Bone marrow aspirate smear — 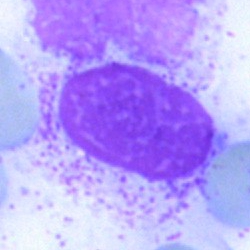

Artefact.